Bone marrow smear · 40× objective, oil immersion · cropped around one cell
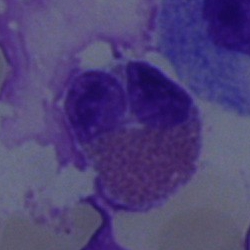
{"cell_type": "eosinophil", "lineage": "myeloid"}